250 by 250 pixels; bone marrow aspirate smear:
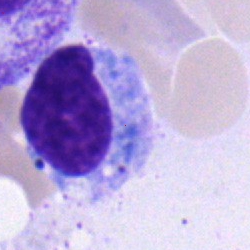
Specimen: bone marrow smear.
Cell: myelocyte.
Lineage: myeloid.